Bone marrow aspirate smear. Brightfield microscopy, 40× oil immersion — 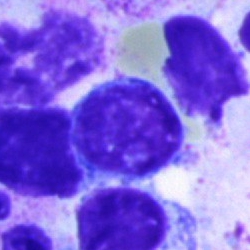

Specimen: bone marrow smear.
Cell: lymphocyte.